Bone marrow smear · single-cell crop
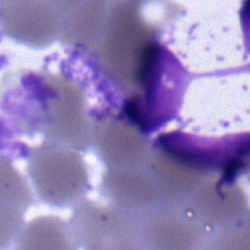
Specimen: bone marrow smear.
Morphological class: polymorphonuclear neutrophil.
Lineage: myeloid.